Field centered on one cell · brightfield microscopy, 40× oil immersion · bone marrow smear.
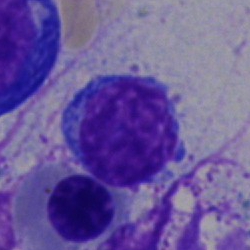

The cell shown is a lymphocyte.